MGG-stained. Cropped around one cell. Bone marrow smear
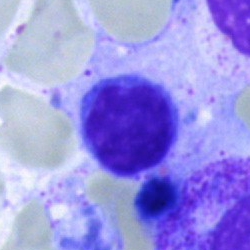
Classification = lymphocyte.